Bone marrow aspirate smear — 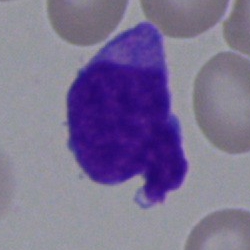Morphology → blast.